Bone marrow smear — 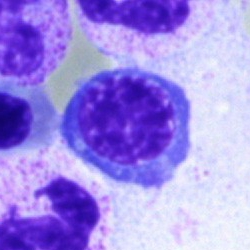 Nucleated red cell.